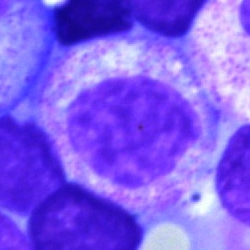

Morphological class: myelocyte.